Bone marrow aspirate smear.
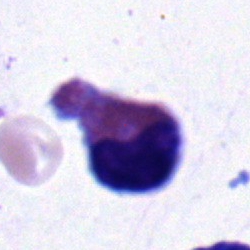Cell type: eosinophilic granulocyte.